400 by 400 pixels · peripheral blood film:
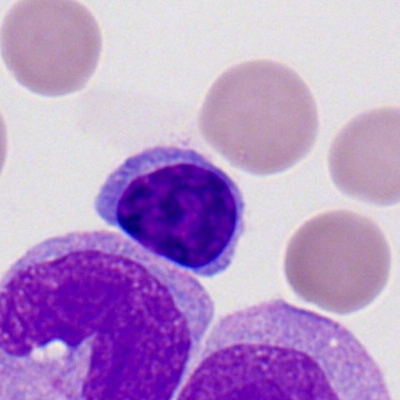 {"cell_type": "typical lymphocyte"}